Bone marrow smear; field centered on one cell — 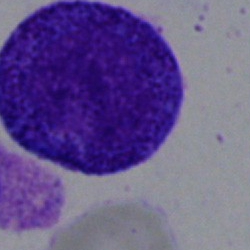

Q: What type of cell is this?
A: A promyelocyte.